250×250; bone marrow smear
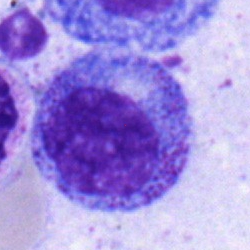
Morphology consistent with a myelocyte.